Field centered on one cell · brightfield, 40× oil-immersion objective · bone marrow aspirate smear — 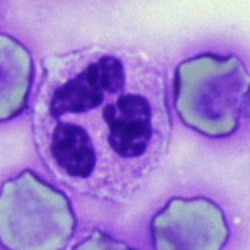{"cell_type": "segmented neutrophil", "lineage": "myeloid"}